Bone marrow smear — 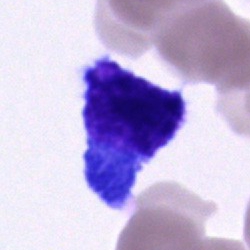Q: What is shown here?
A: This is a blast.